Bone marrow smear
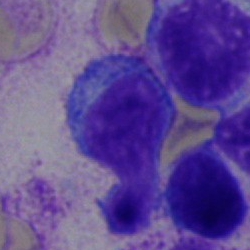
Cell — lymphocyte.